Bone marrow smear:
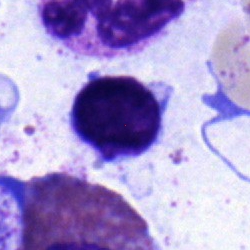

Morphology consistent with a lymphocyte.